Peripheral blood smear. Cell of interest centered in the field:
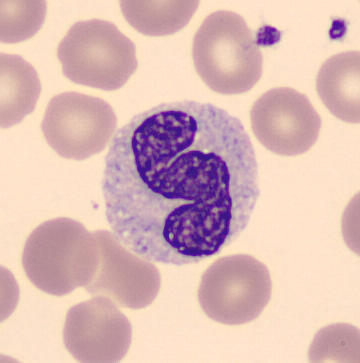Band-form neutrophil.